Bone marrow aspirate smear — 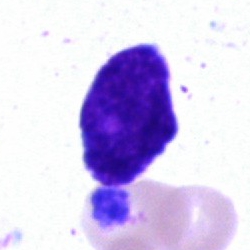
{"cell_type": "blast"}